Bone marrow aspirate smear
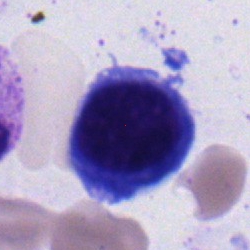The cell is nucleated red cell.